40× oil immersion; bone marrow smear:
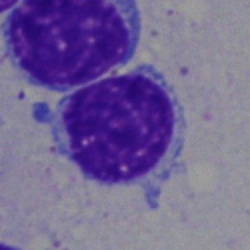 Cell at the center identified as a lymphocyte.